Bone marrow smear
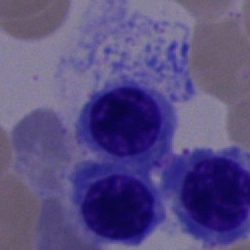

Morphology → nucleated red blood cell.